Bone marrow smear.
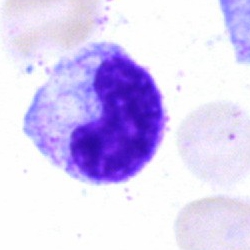

The morphological class is band-form neutrophil.